Peripheral blood smear: 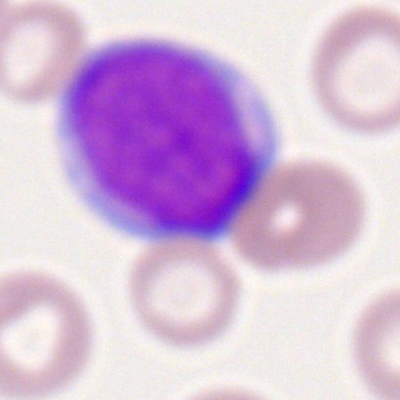Q: What cell is this?
A: A myeloid blast.